Bone marrow smear — 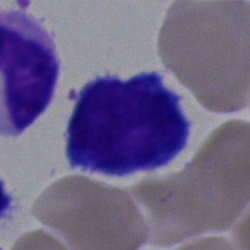 Classification — lymphocyte.